Bone marrow aspirate smear · cropped around one cell · brightfield microscopy, 40× oil immersion:
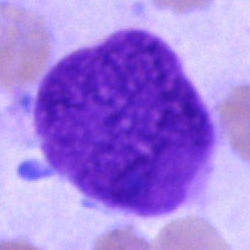

Showing an artefact.